Bone marrow smear.
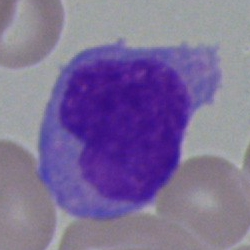 {"cell_type": "monocyte", "lineage": "myeloid"}